Bone marrow aspirate smear — 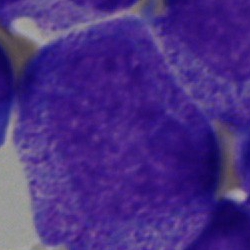 The cell shown is a progranulocyte.